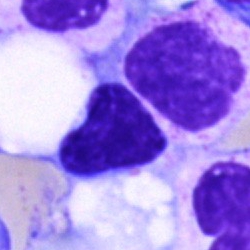

Q: What is shown here?
A: Artefact.